Bone marrow aspirate smear:
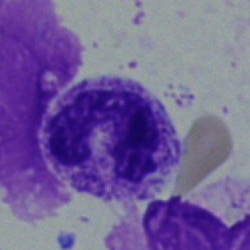

Cell type = segmented neutrophil.